Bone marrow smear: 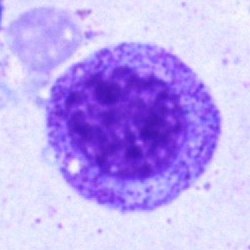

Morphological class — myelocyte.